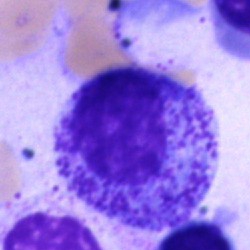 Q: What cell is this?
A: A promyelocyte.